Bone marrow aspirate smear. 40× oil immersion:
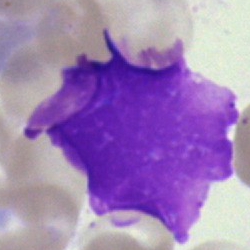Artefact.